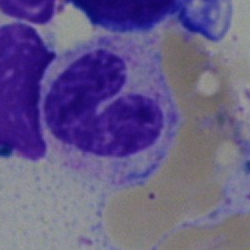Single-cell crop from a bone marrow smear: stab cell.